Bone marrow smear.
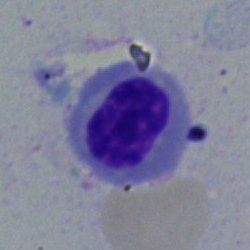

Morphological class = normoblast.